MGG-stained; bone marrow aspirate smear
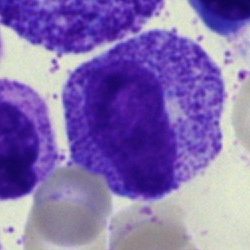Q: What is shown here?
A: It is a metamyelocyte.